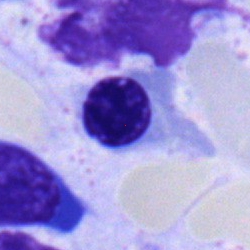
{"cell_type": "erythroblast", "lineage": "erythroid"}